Bone marrow aspirate smear: 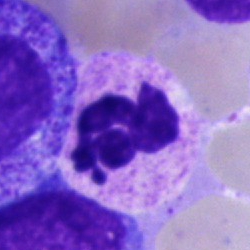

Q: Which cell type is shown here?
A: This is a polymorphonuclear neutrophil.